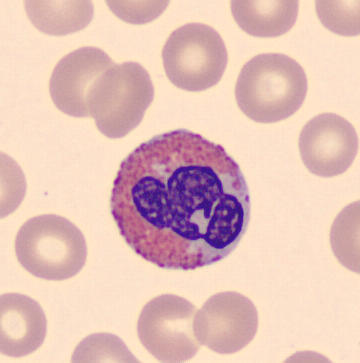Classification: eosinophilic granulocyte.
360 by 363 pixels; peripheral blood film.